Brightfield microscopy, 40× oil immersion. Bone marrow aspirate smear.
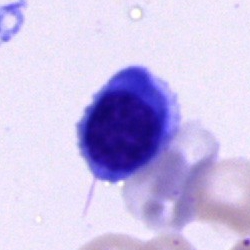 This is a nucleated red blood cell.